400 by 400 pixels. Peripheral blood film
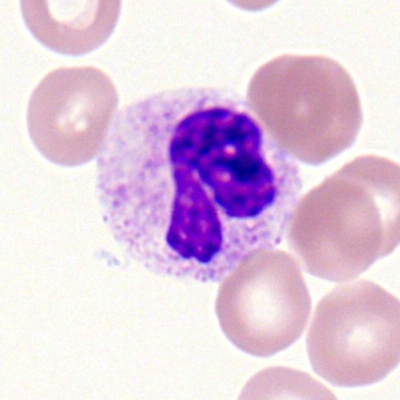 This is a neutrophil (segmented).